Bone marrow aspirate smear — 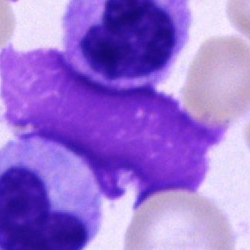

The cell shown is an artefact.